40× oil immersion · Pappenheim-stained · bone marrow aspirate smear.
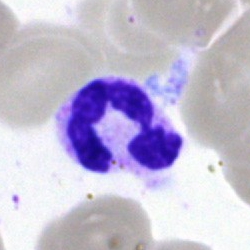
Cell at the center identified as a segmented neutrophil.